Bone marrow smear; 250×250 px:
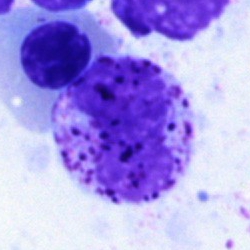
The cell shown is a basophilic granulocyte.